250 by 250 pixels · bone marrow aspirate smear · field centered on one cell.
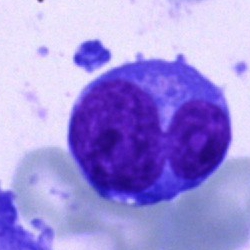 Specimen: bone marrow aspirate smear.
Morphological class: blast.